Bone marrow aspirate smear
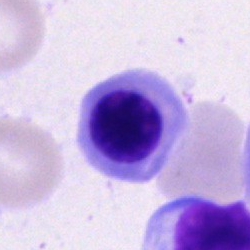

Q: What is the morphological classification of this cell?
A: This is a normoblast.